Peripheral blood smear: 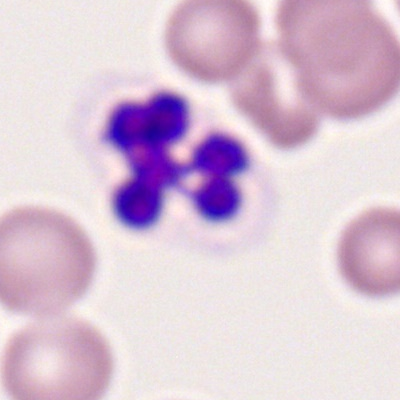
The classification is polymorphonuclear neutrophil.